Bone marrow aspirate smear. 250×250 px — 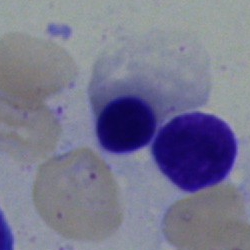

Specimen: bone marrow smear.
Cell type: erythroblast.
Lineage: erythroid.